Bone marrow smear:
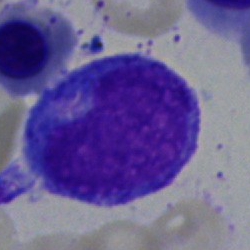

The morphological class is blast.